100× oil immersion; peripheral blood smear — 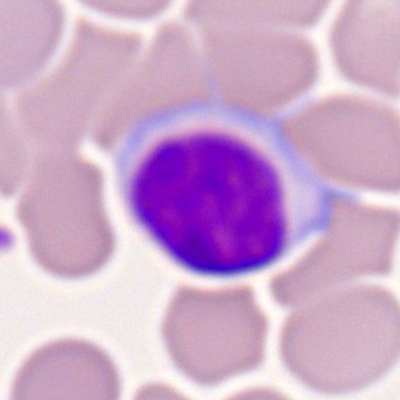

Typical lymphocyte.